Bone marrow aspirate smear; brightfield, 40× oil-immersion objective: 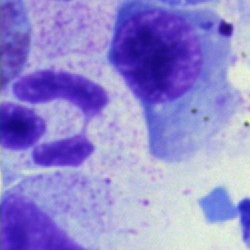Specimen: bone marrow smear.
Morphological class: neutrophil (segmented).
Lineage: myeloid.